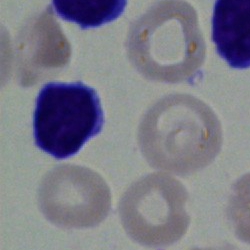
Specimen: bone marrow smear.
Classification: lymphocyte.
Lineage: lymphoid.